Bone marrow smear · brightfield microscopy, 40× oil immersion · Pappenheim-stained:
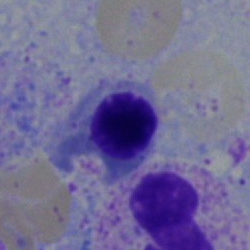

Q: What cell is this?
A: A nucleated red blood cell.